250×250 px. Bone marrow aspirate smear:
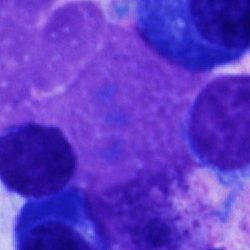Q: What is shown here?
A: Artifact.